Bone marrow aspirate smear
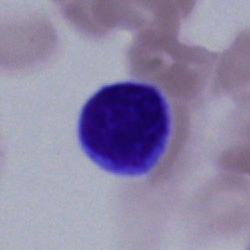

Q: What cell is this?
A: Lymphocyte.